Bone marrow aspirate smear. Field centered on one cell.
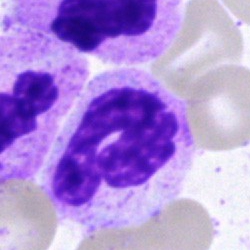
The cell shown is a polymorphonuclear neutrophil.